May-Grünwald-Giemsa/Pappenheim stain. Bone marrow aspirate smear:
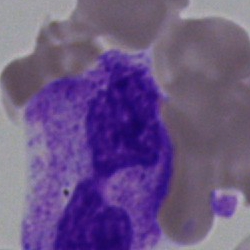 Impression → segmented neutrophil.